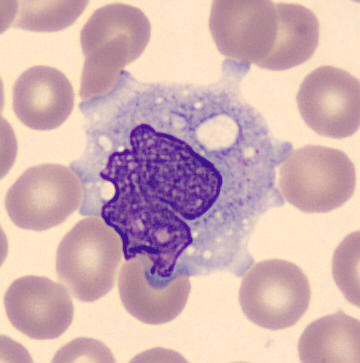
Peripheral blood film.
Cell at the center identified as a monocyte.